Cell of interest centered in the field · bone marrow aspirate smear
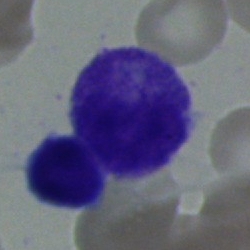

Cell at the center identified as a myelocyte.